250 by 250 pixels · bone marrow aspirate smear · single-cell crop.
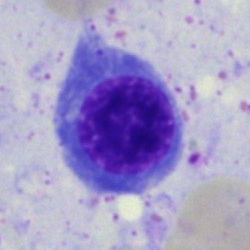

Impression → nucleated red cell.